250 by 250 pixels; bone marrow smear: 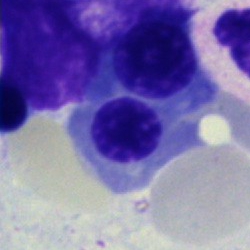 Impression → normoblast.